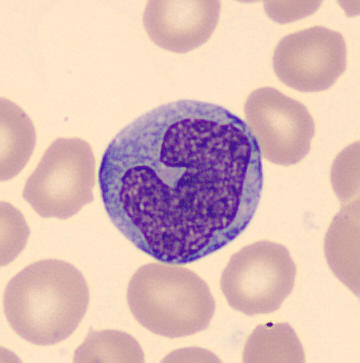
Classification = monocyte. Acquisition: MGG-stained · peripheral blood film.